Pappenheim-stained. Bone marrow aspirate smear:
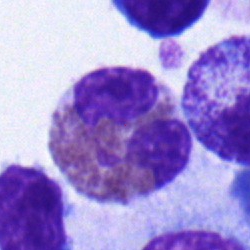

Showing an eosinophil.